May-Grünwald-Giemsa stain. Bone marrow aspirate smear: 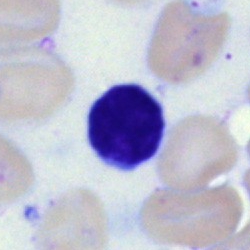Specimen: bone marrow aspirate smear.
Cell type: lymphocyte.